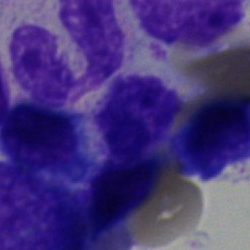Q: What is the morphological classification of this cell?
A: This is an unidentifiable cell.